Peripheral blood smear: 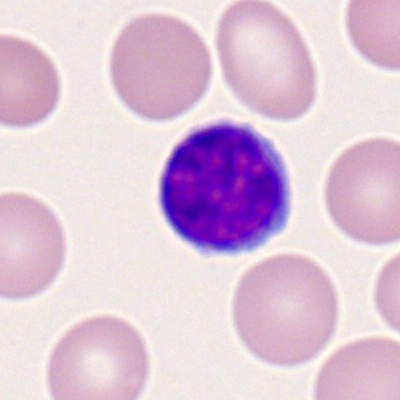 Morphology — typical lymphocyte.